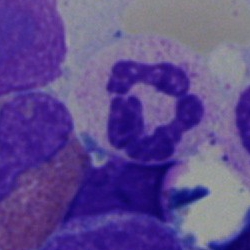

Classification = neutrophil (segmented).